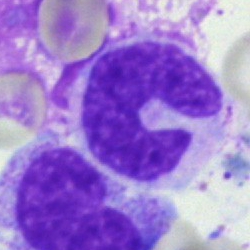
{"cell_type": "band neutrophil", "lineage": "myeloid"}